100× objective, oil immersion. Peripheral blood smear — 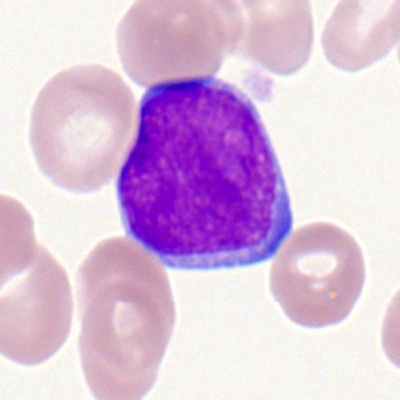
Q: Identify the cell.
A: A myeloid blast.